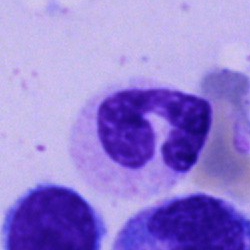

Showing a neutrophil (band).